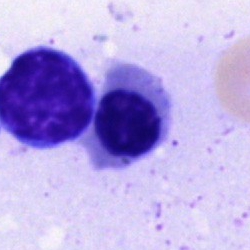 The morphological class is nucleated red cell.